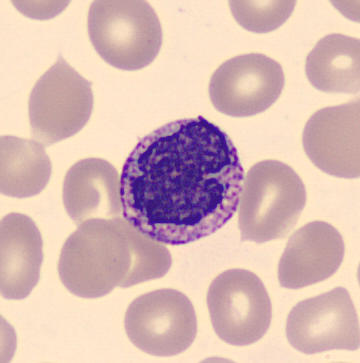 Morphology → basophilic granulocyte.